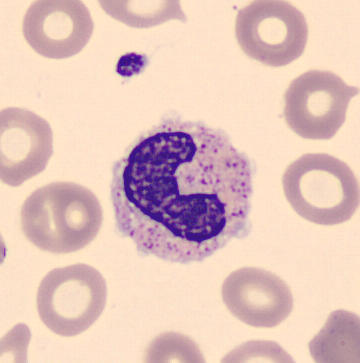 Morphology consistent with a stab cell.
Acquisition: Peripheral blood film.